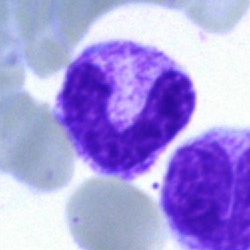 Morphology → band-form neutrophil.